Bone marrow smear:
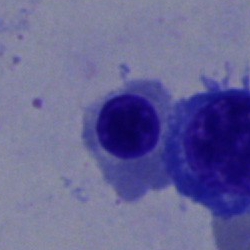Specimen: bone marrow aspirate smear.
Classification: nucleated red cell.